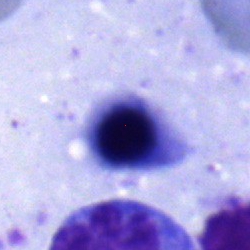Morphology consistent with an erythroblast.